Bone marrow smear: 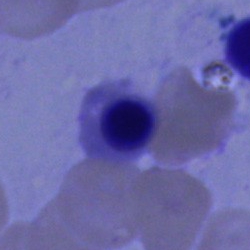 Nucleated red blood cell.